May-Grünwald-Giemsa/Pappenheim stain; bone marrow aspirate smear; cropped around one cell: 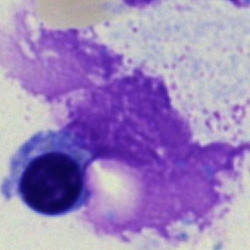 Morphology consistent with an erythroblast.